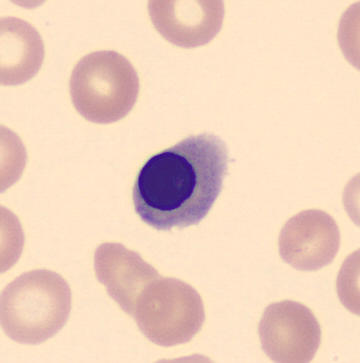

Acquisition: Peripheral blood smear.

Impression — normoblast.